Cell of interest centered in the field. 250 by 250 pixels. Bone marrow aspirate smear: 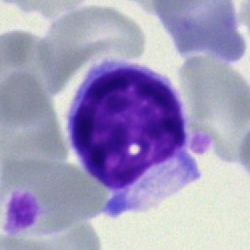 {"cell_type": "lymphocyte", "lineage": "lymphoid"}